Bone marrow smear
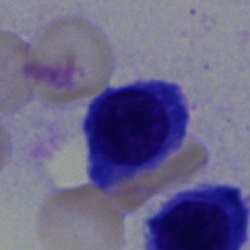The classification is normoblast.